Bone marrow smear.
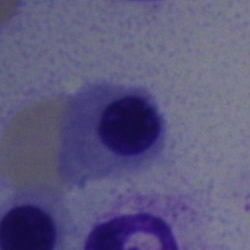 {"cell_type": "normoblast", "lineage": "erythroid"}